Bone marrow smear
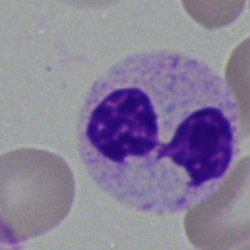

Cell at the center identified as a polymorphonuclear neutrophil.